Bone marrow aspirate smear:
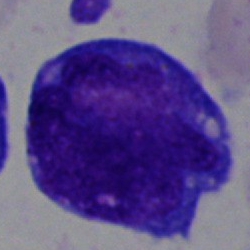

Cell type — blast cell.